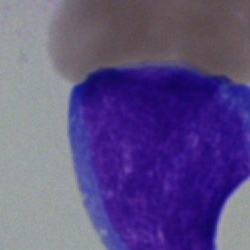

Showing a blast.